Bone marrow aspirate smear:
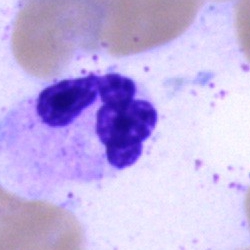

Cell at the center identified as a neutrophil (segmented).